Cropped around one cell; bone marrow aspirate smear:
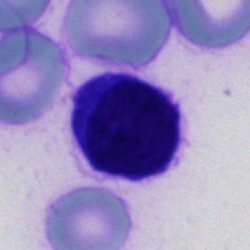 {"cell_type": "unidentifiable cell"}